Peripheral blood smear: 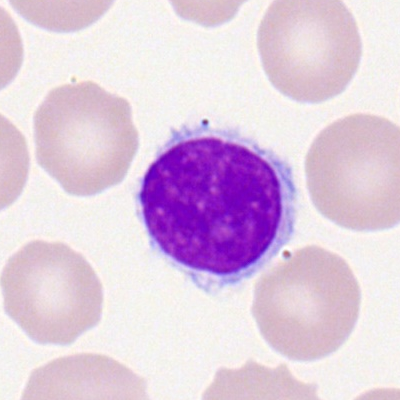
The cell type is lymphocyte.